Bone marrow aspirate smear:
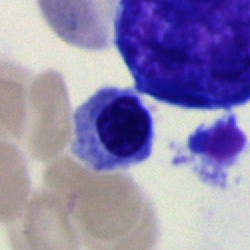
Showing a nucleated red blood cell.